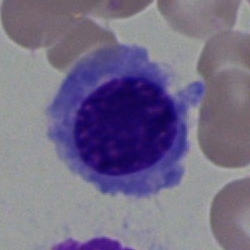Q: Identify the cell.
A: It is an erythroblast.